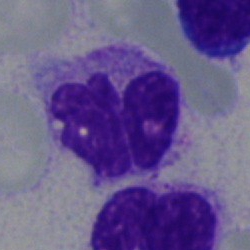Q: What type of cell is this?
A: Neutrophil (segmented).